Brightfield microscopy, 40× oil immersion. Bone marrow aspirate smear. May-Grünwald-Giemsa/Pappenheim stain:
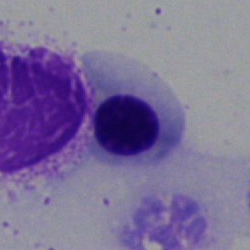

Showing a nucleated red blood cell.